Bone marrow smear — 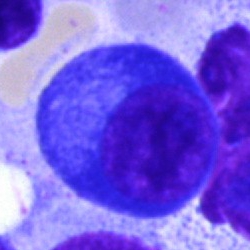Morphological class — plasma cell.